Field centered on one cell · bone marrow smear
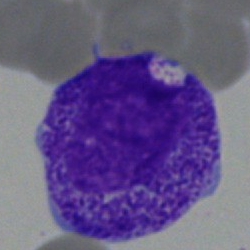
{"cell_type": "myelocyte", "lineage": "myeloid"}